Bone marrow smear.
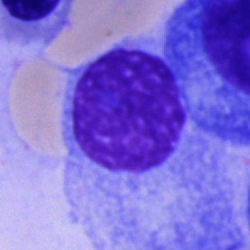
Impression → plasma cell.